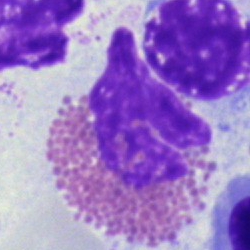
{"cell_type": "eosinophil"}